Bone marrow smear:
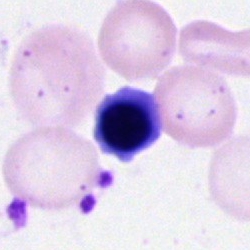Q: Identify the cell.
A: It is a normoblast.